Bone marrow aspirate smear. 250×250
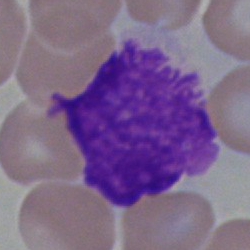
Q: What is shown here?
A: An artefact.